Bone marrow smear; May-Grünwald-Giemsa stain: 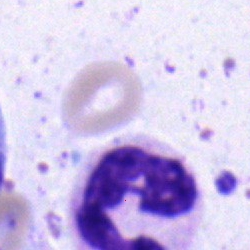

Q: What is the morphological classification of this cell?
A: It is a polymorphonuclear neutrophil.